Bone marrow smear.
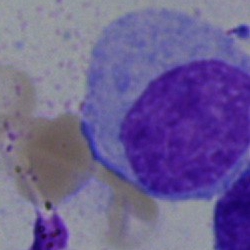
Morphology — myelocyte.